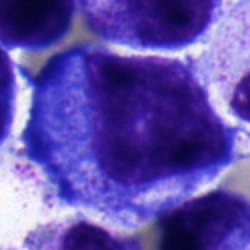

Q: Identify the cell.
A: This is a progranulocyte.